May-Grünwald-Giemsa stain · bone marrow aspirate smear — 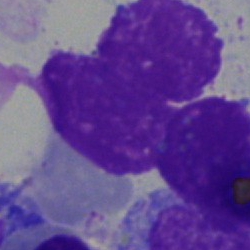

Artefact.